Bone marrow aspirate smear: 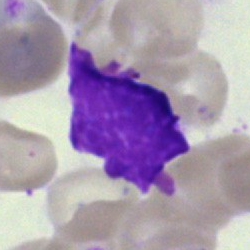 Morphological class: artefact.